MGG-stained. Single-cell crop. Bone marrow aspirate smear: 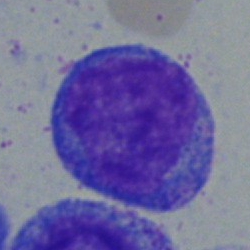Q: What type of cell is this?
A: Blast cell.